250 by 250 pixels; bone marrow aspirate smear
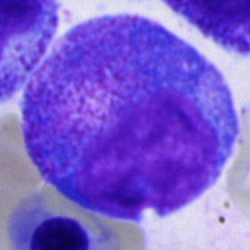
Cell at the center identified as a promyelocyte.